Bone marrow smear — 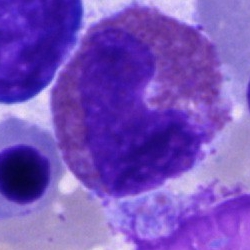 Q: Which cell type is shown here?
A: An eosinophilic granulocyte.